Bone marrow smear; 250×250 px; May-Grünwald-Giemsa stain.
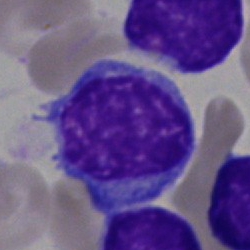Q: What cell is this?
A: A lymphocyte.